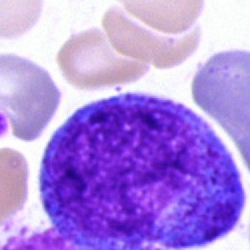

Specimen: bone marrow aspirate smear.
Cell: promyelocyte.
Lineage: myeloid.